Bone marrow aspirate smear · May-Grünwald-Giemsa stain:
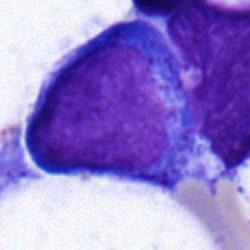
Cell — pronormoblast.